Bone marrow aspirate smear; cropped around one cell.
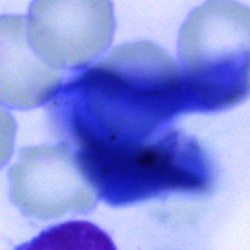Artefact.